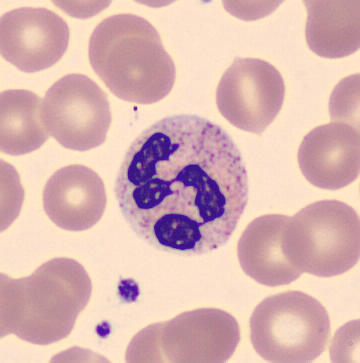
Peripheral blood film.

Classification — polymorphonuclear neutrophil.